Pappenheim-stained; cell of interest centered in the field; bone marrow aspirate smear: 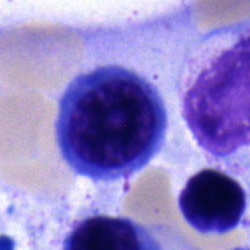
Morphology consistent with an erythroblast.